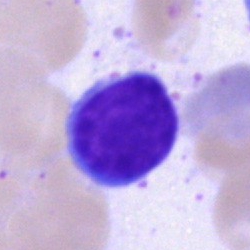Impression — lymphocyte.